Peripheral blood film:
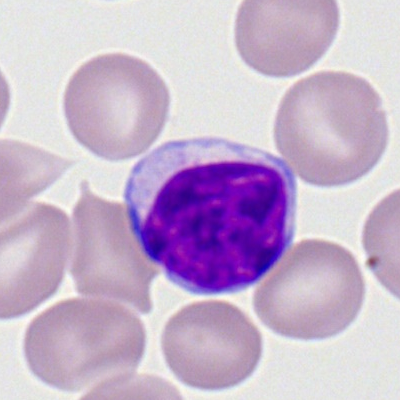
Q: What cell is this?
A: A lymphocyte.